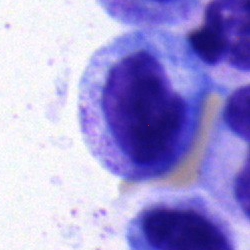 Q: What is the morphological classification of this cell?
A: This is a progranulocyte.